40× objective, oil immersion; bone marrow aspirate smear
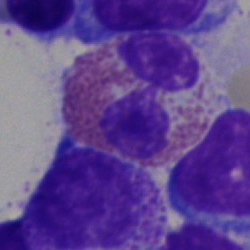
Q: What is the morphological classification of this cell?
A: This is an eosinophil.